Bone marrow aspirate smear
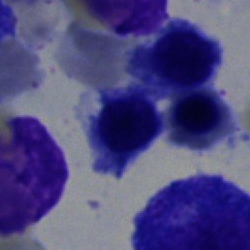
Morphology → nucleated red blood cell.